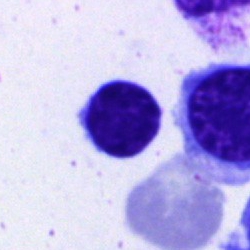 {"cell_type": "lymphocyte"}